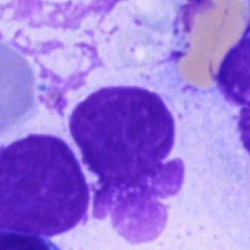

Cell: artifact.